Bone marrow smear.
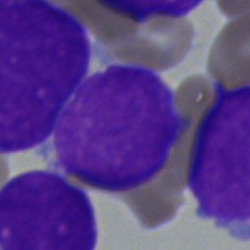

Cell: blast.